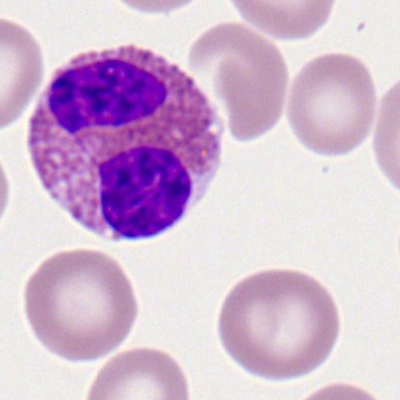

Q: Identify the cell.
A: An eosinophilic granulocyte.